Bone marrow smear — 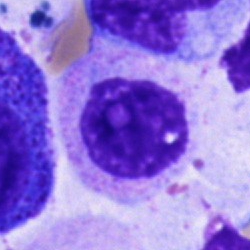{"cell_type": "unidentifiable cell"}